Pappenheim-stained. Bone marrow smear:
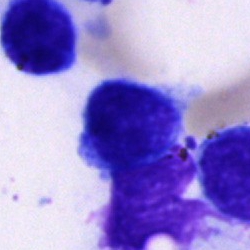Cell — lymphocyte.